Bone marrow aspirate smear. May-Grünwald-Giemsa stain.
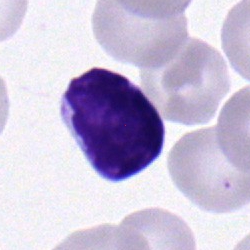

Morphology consistent with a lymphocyte.